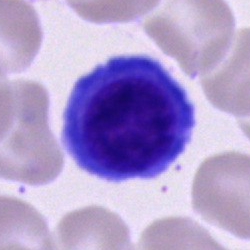Single-cell crop from a bone marrow smear: plasma cell.